Peripheral blood film; image size 400×400 — 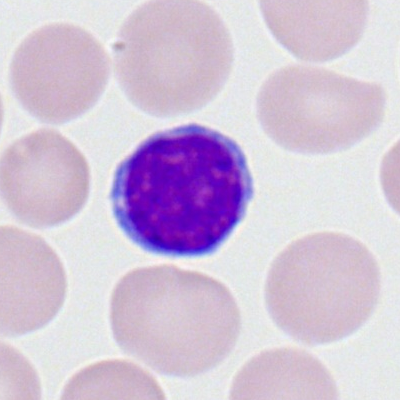

Myeloblast.